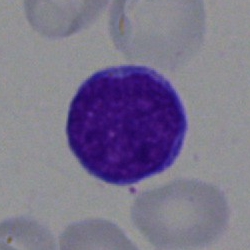Blast.